Cell of interest centered in the field · bone marrow smear — 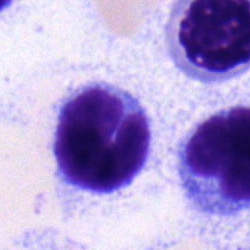
Specimen: bone marrow smear.
Classification: lymphocyte.
Lineage: lymphoid.